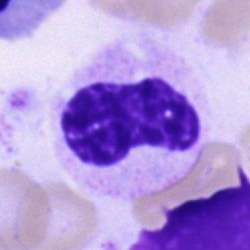 Single-cell crop from a bone marrow smear: metamyelocyte.